Bone marrow smear. 250×250.
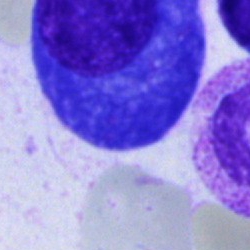 Showing a plasma cell.